Bone marrow aspirate smear · cell of interest centered in the field:
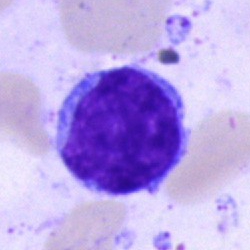Specimen: bone marrow aspirate smear.
Classification: lymphocyte.